400×400; brightfield, 100× oil-immersion objective; peripheral blood smear: 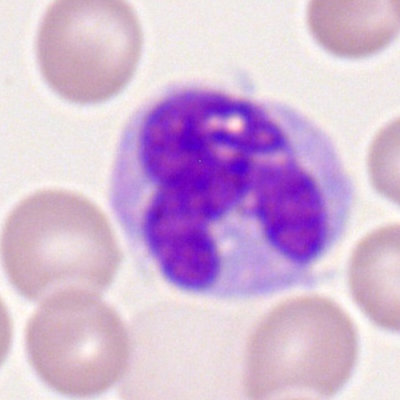
{"cell_type": "monocyte", "lineage": "myeloid"}